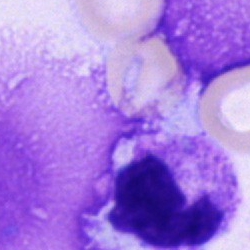

{"cell_type": "polymorphonuclear neutrophil"}